Bone marrow aspirate smear. 250×250. Cell of interest centered in the field — 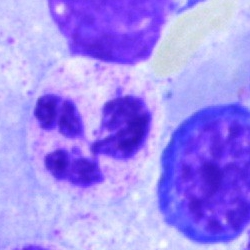Classification — segmented neutrophil.